Bone marrow smear.
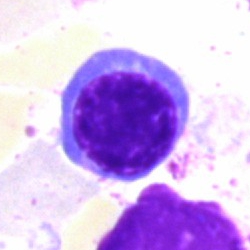 Q: Which cell type is shown here?
A: This is a normoblast.